Bone marrow smear
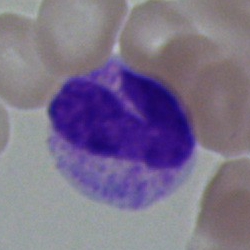

Impression — neutrophil (band).